May-Grünwald-Giemsa stain; bone marrow aspirate smear; 250 by 250 pixels.
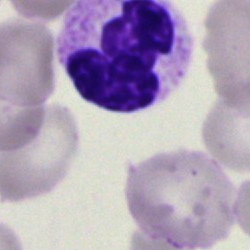Cell type — neutrophil (segmented).